Peripheral blood smear — 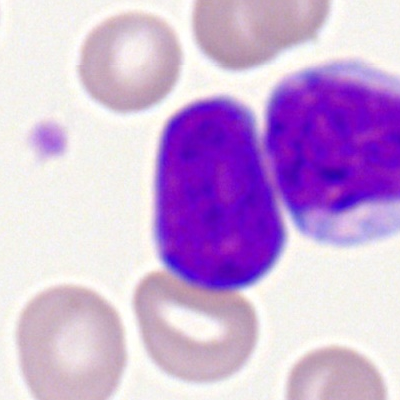Morphological class — myeloblast.